May-Grünwald-Giemsa stain. Bone marrow smear.
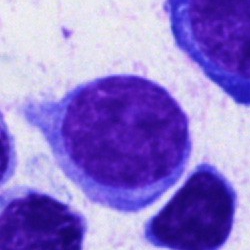

Morphology — lymphocyte.